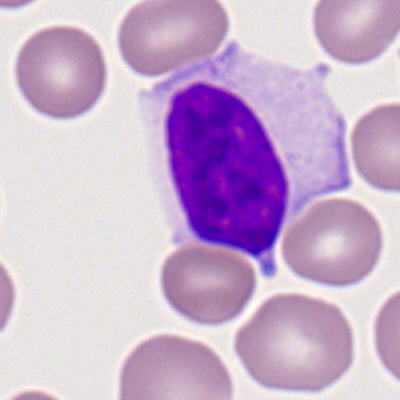
Morphology consistent with a lymphocyte.